Automated cell imaging (CellaVision DM96) · peripheral blood smear:
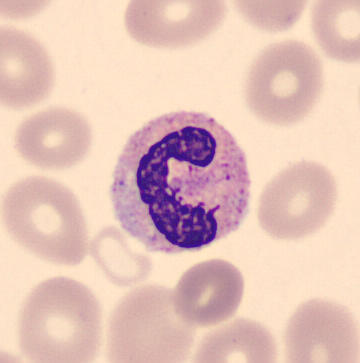

Q: What is this?
A: It is a band-form neutrophil.